MGG-stained; bone marrow aspirate smear:
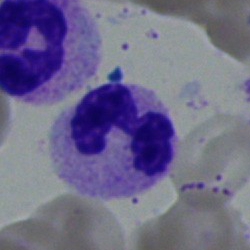
Classification = neutrophil (segmented).